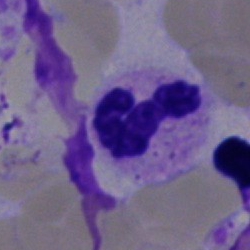A polymorphonuclear neutrophil.